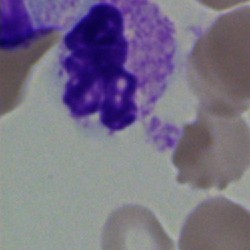Cell at the center identified as a segmented neutrophil.